Bone marrow smear; Pappenheim-stained; 250×250: 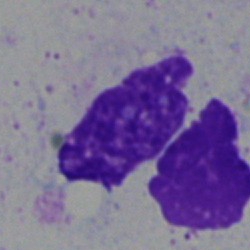

Specimen: bone marrow aspirate smear.
Classification: artifact.